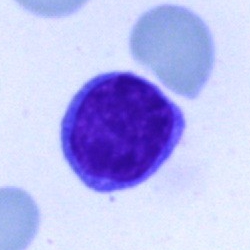Morphological class = lymphocyte.